Brightfield microscopy, 40× oil immersion; bone marrow aspirate smear.
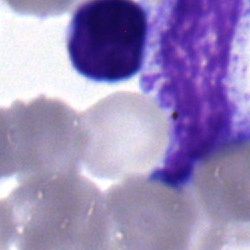

Specimen: bone marrow aspirate smear.
Morphological class: lymphocyte.
Lineage: lymphoid.